Peripheral blood film: 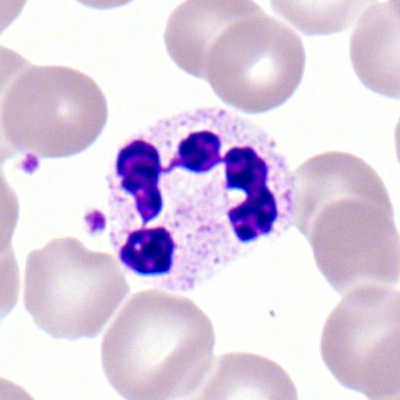 Morphology consistent with a neutrophil (segmented).